Bone marrow aspirate smear
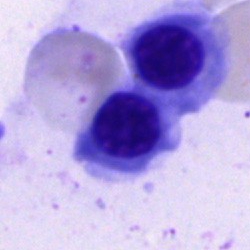
Cell: erythroblast.